Bone marrow smear:
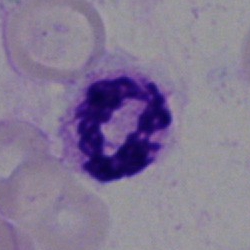
Cell type: neutrophil (segmented).